Bone marrow smear.
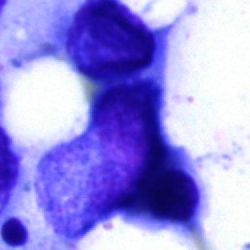The cell shown is an artifact.